Peripheral blood film · brightfield, 100× oil-immersion objective · 400×400:
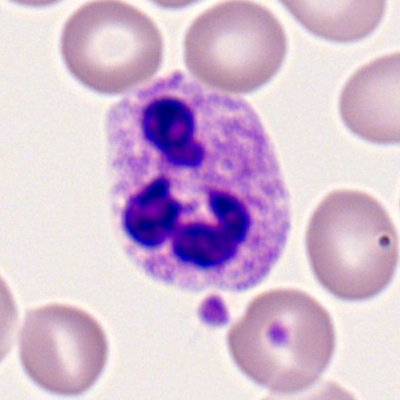Cell: segmented neutrophil.